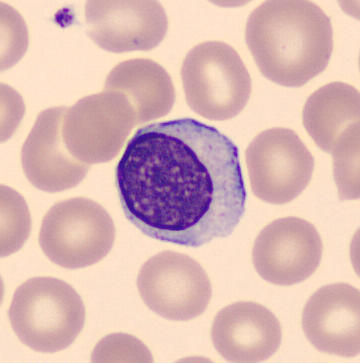Morphology consistent with a lymphocyte.

Preparation: Peripheral blood film.